250×250 px. Bone marrow aspirate smear. Cell of interest centered in the field:
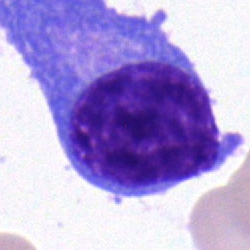
Cell: plasmacyte.